Bone marrow aspirate smear: 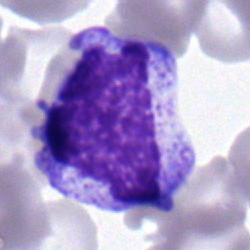
Cell: myelocyte.